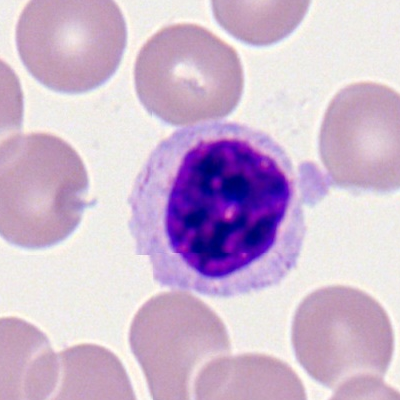This is a typical lymphocyte.